Bone marrow smear · May-Grünwald-Giemsa/Pappenheim stain:
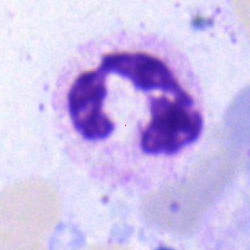

Cell — neutrophil (segmented).